Single-cell crop. Bone marrow aspirate smear — 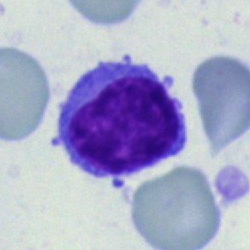
Morphological class: lymphocyte.